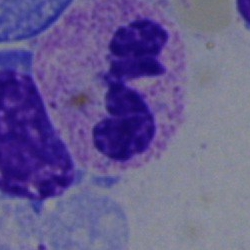 {"cell_type": "segmented neutrophil"}